Bone marrow smear:
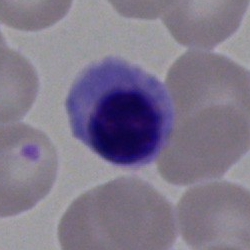 Q: Identify the cell.
A: Erythroblast.